Bone marrow aspirate smear. May-Grünwald-Giemsa stain — 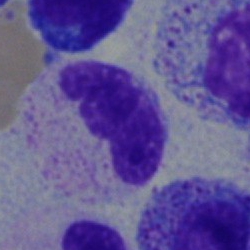
Morphology → neutrophil (band).